Cropped around one cell. Brightfield, 40× oil-immersion objective. Bone marrow aspirate smear:
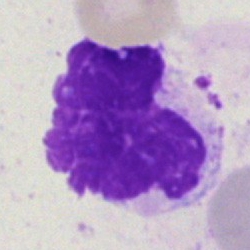Cell type — artifact.